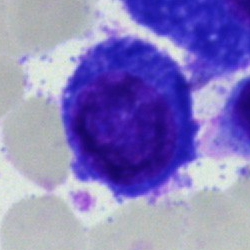

Morphology → plasmacyte.